Brightfield microscopy, 40× oil immersion · cell of interest centered in the field · bone marrow smear: 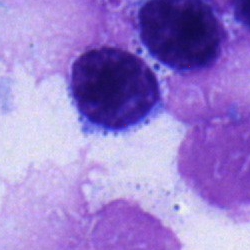 Q: Which cell type is shown here?
A: A lymphocyte.